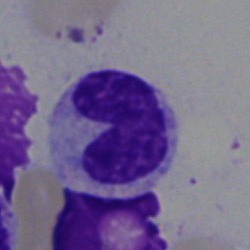
Cell at the center identified as a band-form neutrophil.